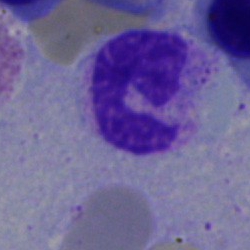 Q: Which cell type is shown here?
A: A neutrophil (segmented).